Bone marrow smear. May-Grünwald-Giemsa/Pappenheim stain.
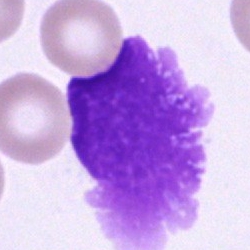Impression → artifact.